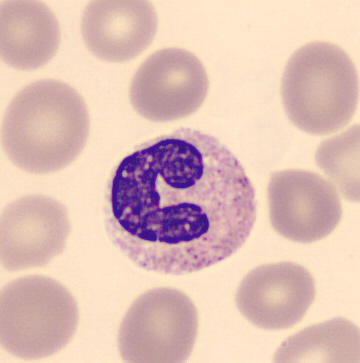 Peripheral blood smear showing a band-form neutrophil.